Single-cell crop; bone marrow aspirate smear; brightfield microscopy, 40× oil immersion: 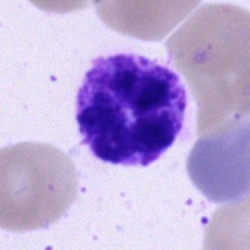
Cell type — basophilic granulocyte.